250 by 250 pixels · bone marrow smear.
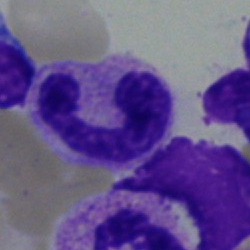 The cell type is segmented neutrophil.